Peripheral blood smear:
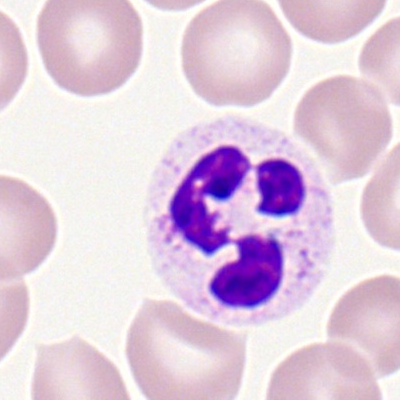Impression → segmented neutrophil.